Peripheral blood smear: 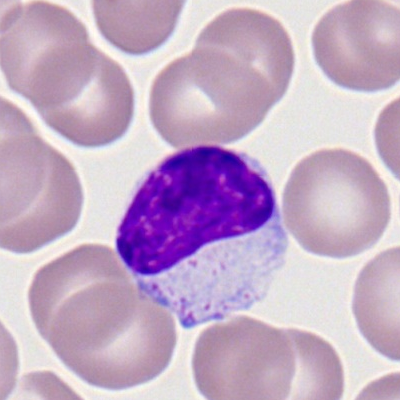 Impression — typical lymphocyte.